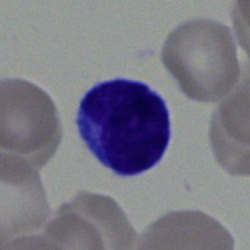

Cell = lymphocyte.